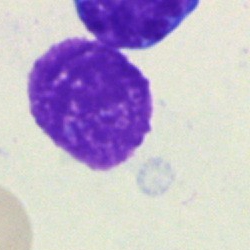Artifact.